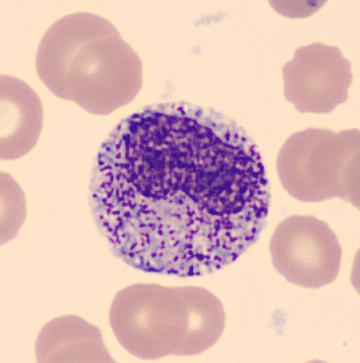A metamyelocyte. Acquisition: Peripheral blood film. CellaVision DM96 digital cell image.